CellaVision DM96 · peripheral blood smear.
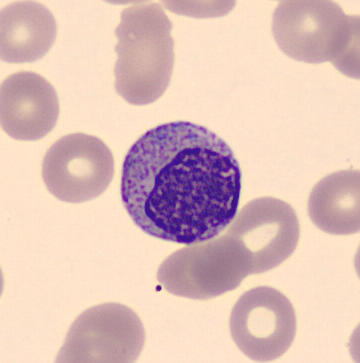Identified as a myelocyte.